Bone marrow smear.
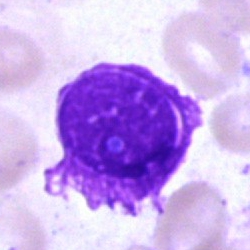 Artefact.